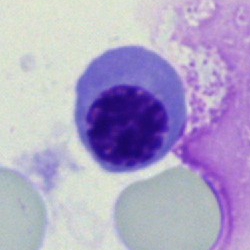 Classification — normoblast.